Peripheral blood smear — 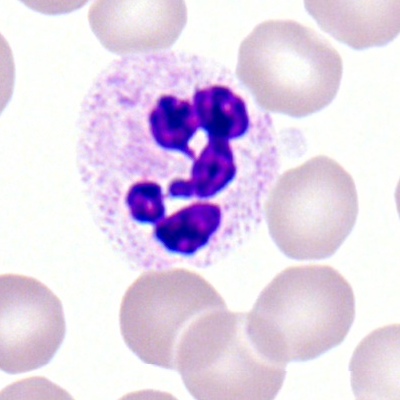 Q: What is shown here?
A: A segmented neutrophil.